40× oil immersion; bone marrow smear:
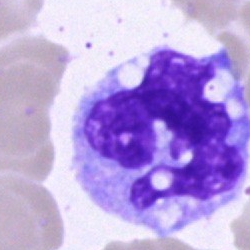 Morphology → monocyte.